Bone marrow smear:
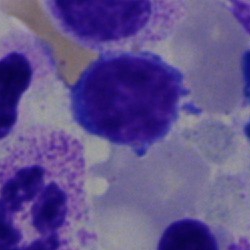 Q: What cell is this?
A: A lymphocyte.